Bone marrow aspirate smear.
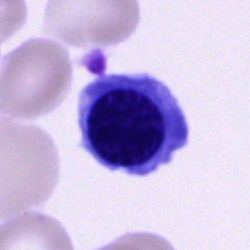

Morphology → nucleated red blood cell.